Field centered on one cell · bone marrow smear:
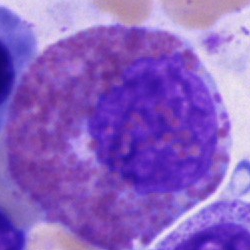
Q: What is the morphological classification of this cell?
A: This is an eosinophilic granulocyte.